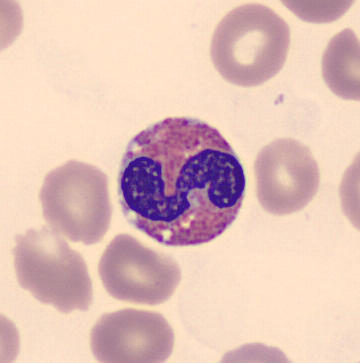
Eosinophilic granulocyte. Image: Peripheral blood film; MGG-stained; 360 by 363 pixels.